Bone marrow smear: 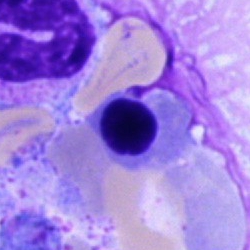
Morphology consistent with an erythroblast.